Bone marrow smear:
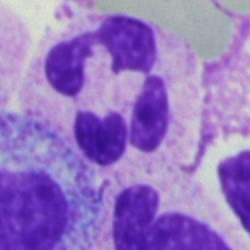 Morphology consistent with a segmented neutrophil.